Bone marrow smear · brightfield, 40× oil-immersion objective — 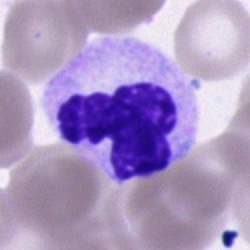 This is a segmented neutrophil.